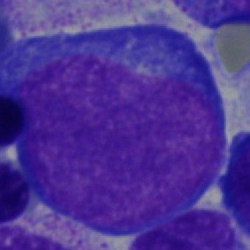

The morphological class is pronormoblast.